Bone marrow smear
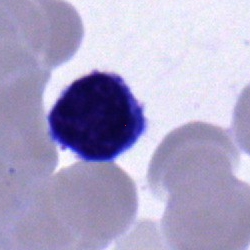 Cell type — lymphocyte.